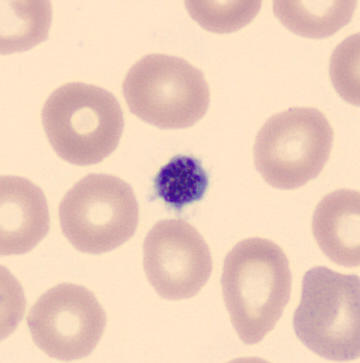 Peripheral blood film.
Q: What is this?
A: It is a platelet (thrombocyte).